40× objective, oil immersion · bone marrow smear · May-Grünwald-Giemsa/Pappenheim stain
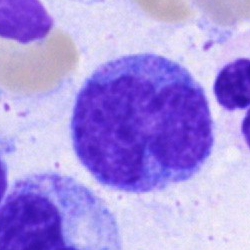{"cell_type": "monocyte", "lineage": "myeloid"}